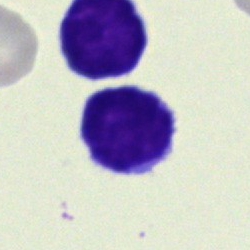The cell is lymphocyte.